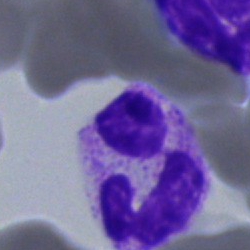Specimen: bone marrow smear.
Classification: neutrophil (segmented).
Lineage: myeloid.